Bone marrow aspirate smear · May-Grünwald-Giemsa stain
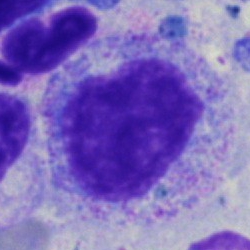Specimen: bone marrow aspirate smear.
Cell: promyelocyte.